Bone marrow aspirate smear; brightfield, 40× oil-immersion objective:
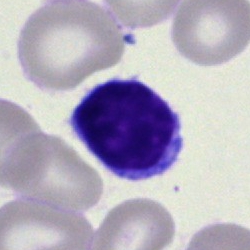Morphology → lymphocyte.